Romanowsky stain; 100× oil immersion, 14.14 px/µm; peripheral blood film.
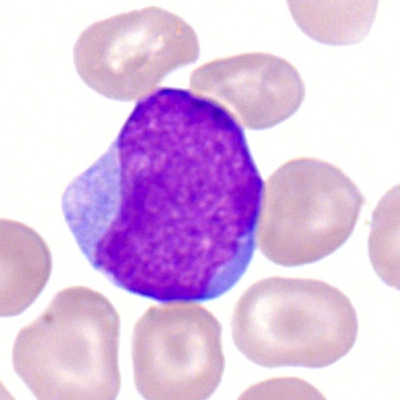
This is a myeloblast.